Bone marrow smear
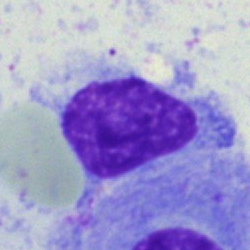

Specimen: bone marrow smear.
Morphological class: artefact.